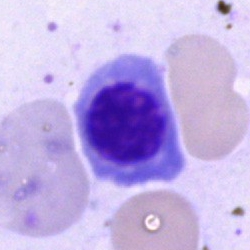Q: What is shown here?
A: This is a nucleated red cell.